Image size 250×250 · bone marrow aspirate smear · 40× oil immersion: 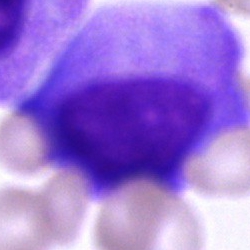 {"cell_type": "progranulocyte", "lineage": "myeloid"}